Bone marrow smear
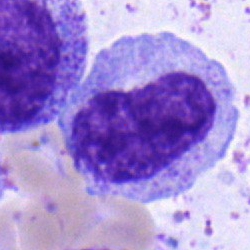

Showing a metamyelocyte.